Bone marrow smear — 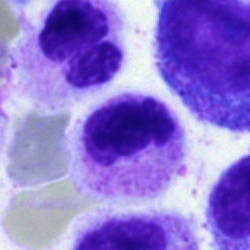
This is a neutrophil (band).